Peripheral blood smear: 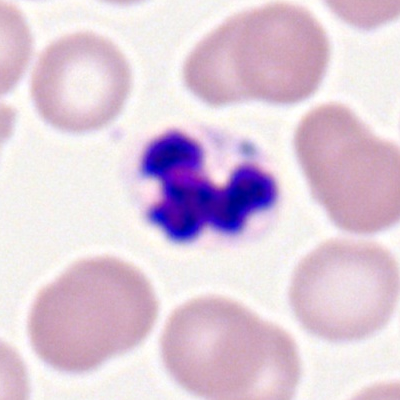Morphology — polymorphonuclear neutrophil.